Field centered on one cell · bone marrow aspirate smear · brightfield microscopy, 40× oil immersion
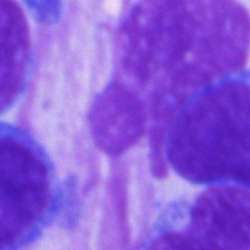 Cell — artifact.